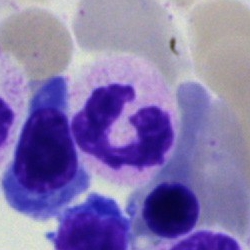

A segmented neutrophil.